Bone marrow smear:
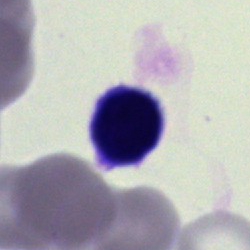 Cell type: lymphocyte.